Peripheral blood smear — 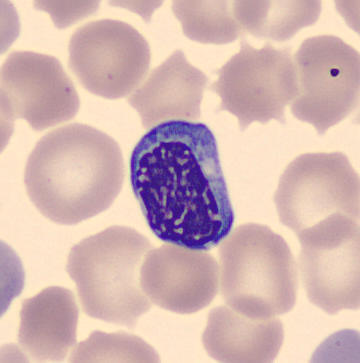

Morphology → erythroblast.